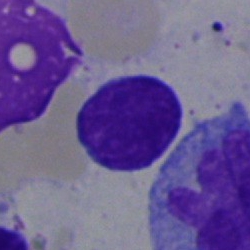The cell is lymphocyte.